Bone marrow aspirate smear. Pappenheim-stained. Brightfield microscopy, 40× oil immersion — 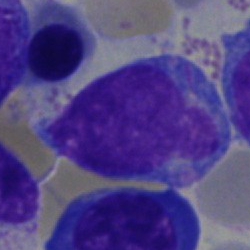

Impression → blast.